Bone marrow smear: 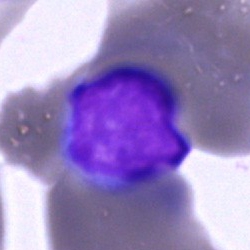
A lymphocyte.